Bone marrow aspirate smear — 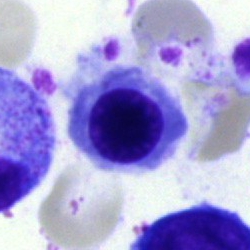Cell at the center identified as a normoblast.